May-Grünwald-Giemsa stain. Image size 250×250. Bone marrow aspirate smear
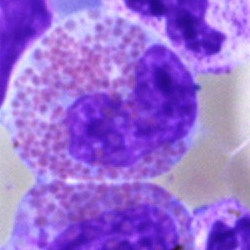
Morphological class: eosinophilic granulocyte.